Bone marrow smear
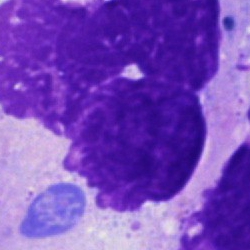 Q: What is shown here?
A: It is an artefact.